Bone marrow smear
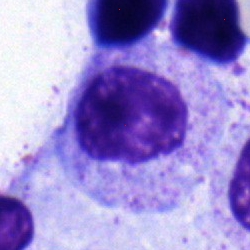The morphological class is myelocyte.